Bone marrow aspirate smear — 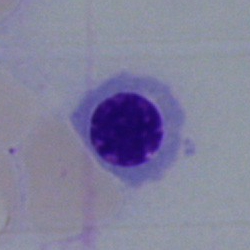A normoblast.